250×250. 40× objective, oil immersion. Bone marrow aspirate smear:
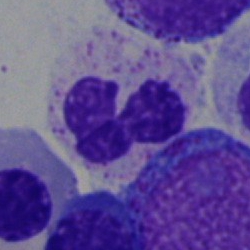 The classification is neutrophil (segmented).